Bone marrow aspirate smear. 250×250 px: 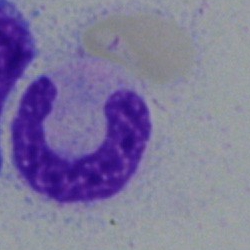 Specimen: bone marrow smear.
Cell: band-form neutrophil.
Lineage: myeloid.